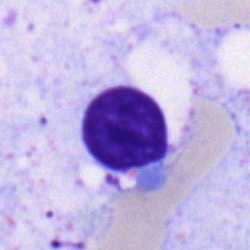
Q: What is the morphological classification of this cell?
A: It is a lymphocyte.